Peripheral blood film: 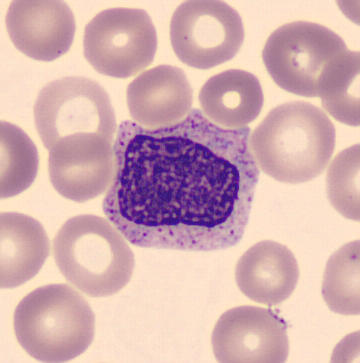
Specimen: peripheral blood film.
Cell type: myelocyte.
Lineage: myeloid.